400×400 px; peripheral blood smear: 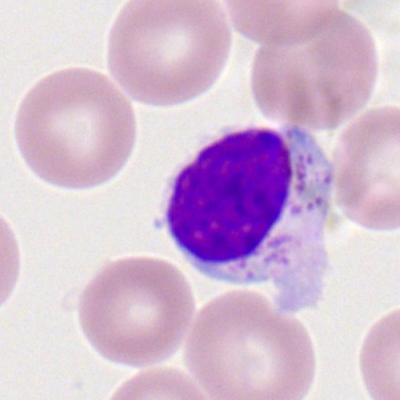

Lymphocyte.